Bone marrow smear: 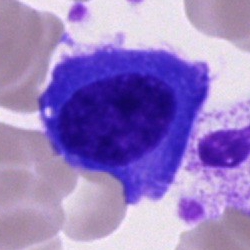

Plasmacyte.